May-Grünwald-Giemsa stain. Bone marrow aspirate smear — 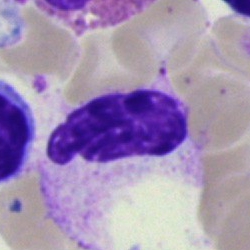 This is a polymorphonuclear neutrophil.